May-Grünwald-Giemsa/Pappenheim stain · bone marrow smear:
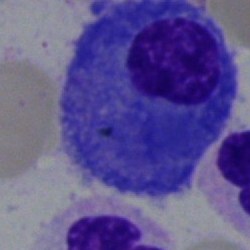 Morphology → plasma cell.